Single-cell crop; bone marrow aspirate smear
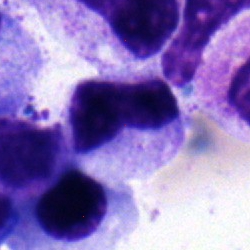

The cell shown is a band neutrophil.